Bone marrow smear · Pappenheim-stained · 40× oil immersion: 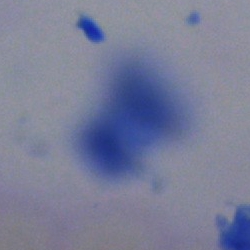

The cell shown is an artifact.